MGG-stained; bone marrow aspirate smear
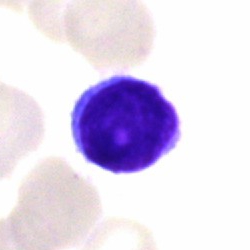Impression — lymphocyte.